250 by 250 pixels · bone marrow aspirate smear — 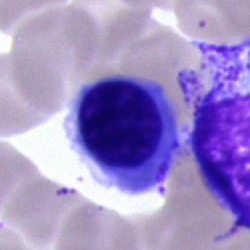 Cell type = normoblast.